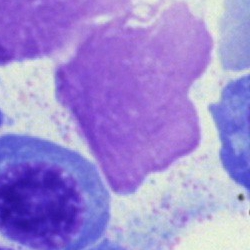Specimen: bone marrow smear.
Classification: artefact.